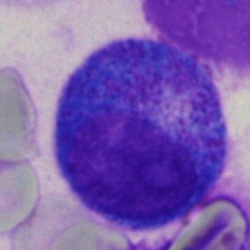Morphology → promyelocyte.